Bone marrow smear · 250×250: 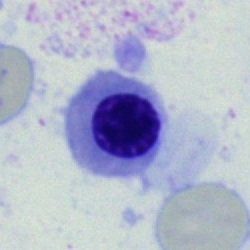 Erythroblast.